Peripheral blood smear — 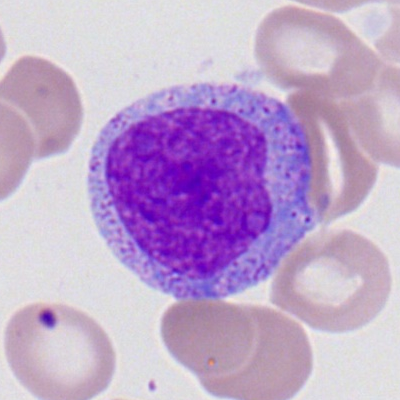

Morphological class: progranulocyte.